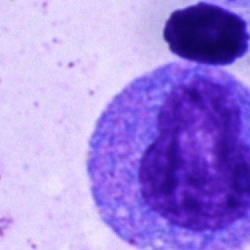
Q: What cell is this?
A: Progranulocyte.